Bone marrow aspirate smear — 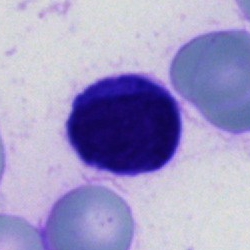
Cell type = unidentifiable cell.